May-Grünwald-Giemsa stain. Bone marrow aspirate smear.
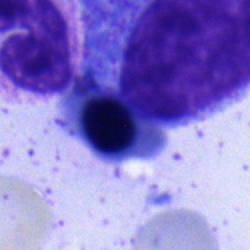

Showing a nucleated red blood cell.